Cell of interest centered in the field; bone marrow smear: 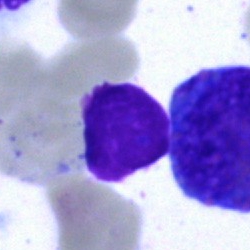 Morphology → artefact.